Bone marrow aspirate smear.
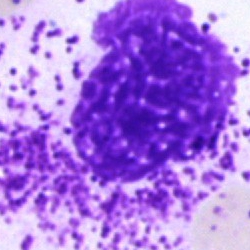 Morphology consistent with an artefact.